Bone marrow aspirate smear
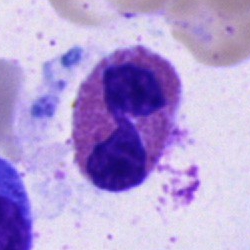

An eosinophil.